250 by 250 pixels. Cropped around one cell. Bone marrow aspirate smear: 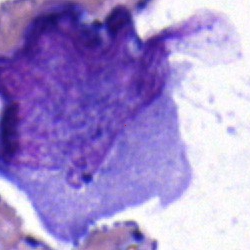 {"cell_type": "blast"}